Bone marrow aspirate smear; MGG-stained; single-cell crop — 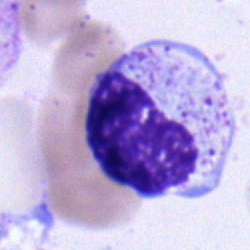 Showing a metamyelocyte.